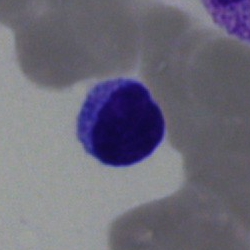

Q: Which cell type is shown here?
A: A lymphocyte.